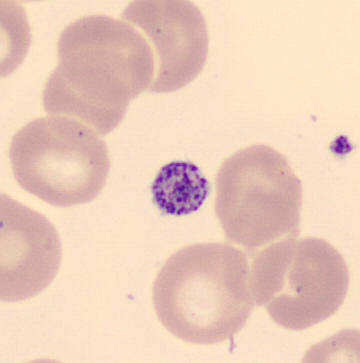

Morphology consistent with a platelet (thrombocyte).